Bone marrow aspirate smear
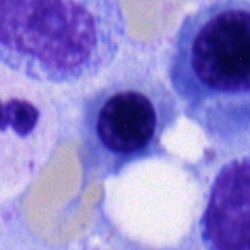An erythroblast.